Bone marrow aspirate smear:
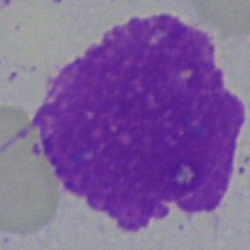Morphology — artefact.